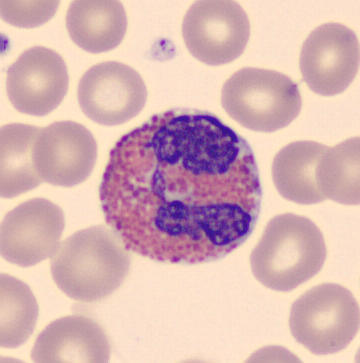 This is an eosinophil.
CellaVision DM96 digital cell image · 360 by 363 pixels · peripheral blood film.